Field centered on one cell · bone marrow smear: 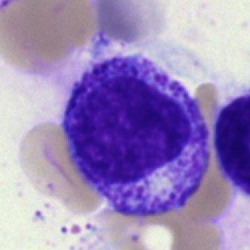 A myelocyte.